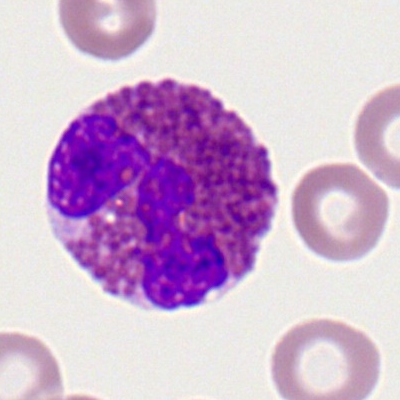Q: Identify the cell.
A: It is an eosinophilic granulocyte.